Bone marrow aspirate smear. 40× objective, oil immersion. Cropped around one cell.
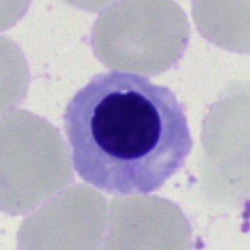
The cell shown is an erythroblast.